Bone marrow aspirate smear · MGG-stained: 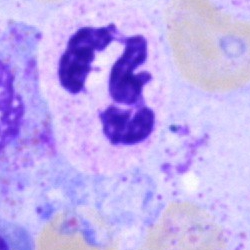 Q: What is the morphological classification of this cell?
A: A segmented neutrophil.